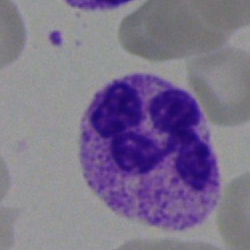
The morphological class is polymorphonuclear neutrophil.